Bone marrow aspirate smear; cell of interest centered in the field; 250 by 250 pixels — 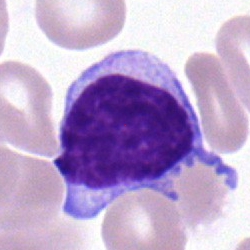
A lymphocyte.